Field centered on one cell · May-Grünwald-Giemsa/Pappenheim stain · bone marrow smear: 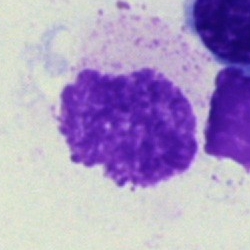Q: What is shown here?
A: Artifact.